Bone marrow smear
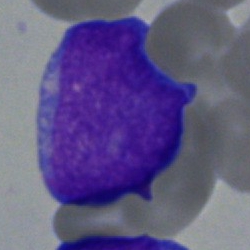

Q: What cell is this?
A: It is a blast.